Bone marrow aspirate smear
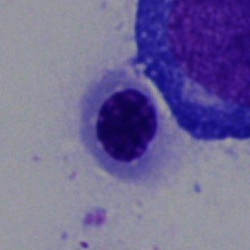A nucleated red blood cell.